Bone marrow aspirate smear · 250×250:
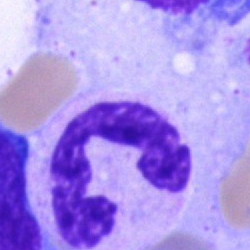Segmented neutrophil.